Peripheral blood film; May Grünwald-Giemsa stain; field centered on one cell: 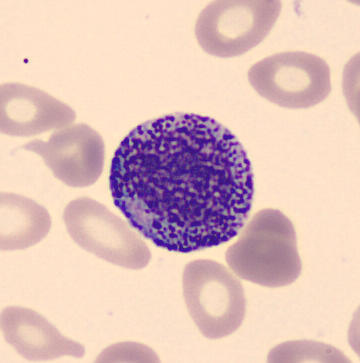{"cell_type": "promyelocyte", "lineage": "myeloid"}